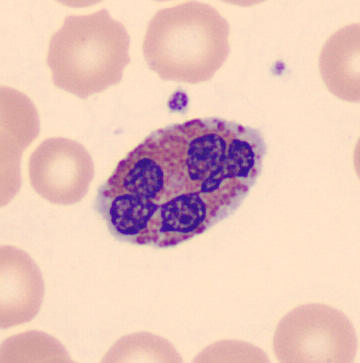An eosinophilic granulocyte.
Preparation: Peripheral blood film.